Image size 250×250; bone marrow smear — 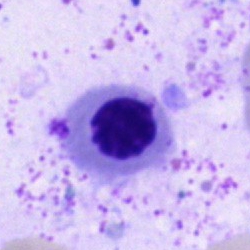
Specimen: bone marrow aspirate smear.
Cell type: nucleated red blood cell.